40× oil immersion · bone marrow smear: 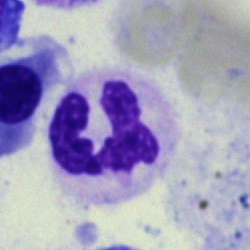Segmented neutrophil.